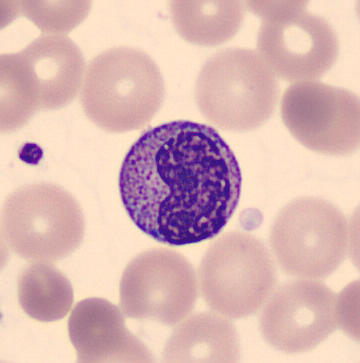
Image: Peripheral blood smear.

Morphology → metamyelocyte.